Peripheral blood film · Romanowsky-stained · 400×400 — 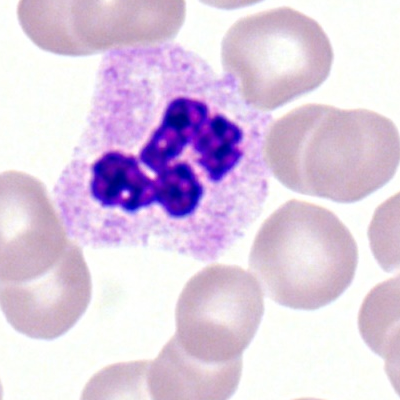Specimen: peripheral blood film.
Classification: polymorphonuclear neutrophil.
Lineage: myeloid.